Bone marrow smear · MGG-stained: 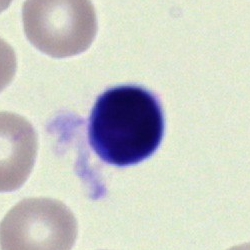

Impression → lymphocyte.